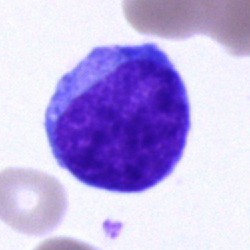
Cell: blast cell.